Bone marrow smear:
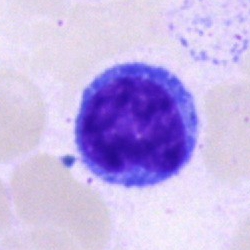A lymphocyte.